Brightfield, 40× oil-immersion objective · bone marrow aspirate smear: 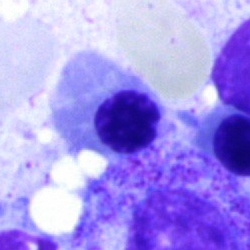
Morphological class — nucleated red cell.